Bone marrow smear · cell of interest centered in the field · 40× objective, oil immersion: 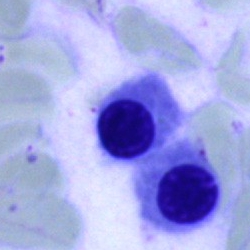
Classification = erythroblast.